Peripheral blood smear: 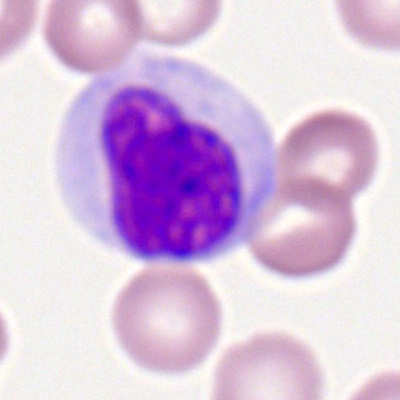
Q: What is the morphological classification of this cell?
A: It is a monocyte.